Bone marrow aspirate smear — 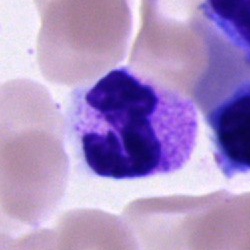

Cell type: segmented neutrophil.